Cropped around one cell · bone marrow smear.
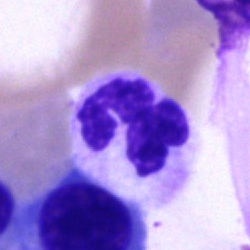 The classification is segmented neutrophil.